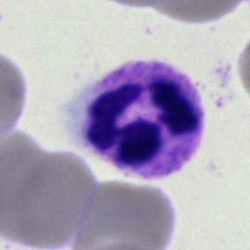
Impression → polymorphonuclear neutrophil.